Bone marrow smear: 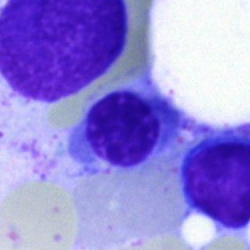Impression — nucleated red cell.